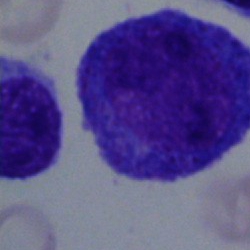 The cell type is erythroblast.